Pappenheim-stained. Bone marrow aspirate smear. Single-cell crop.
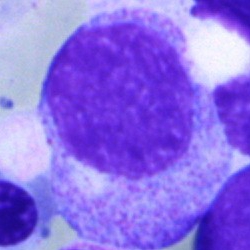 Cell at the center identified as a myelocyte.